Bone marrow aspirate smear.
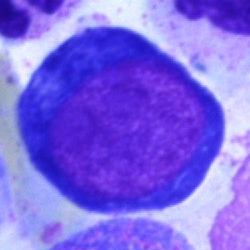 {"cell_type": "pronormoblast"}